Bone marrow aspirate smear.
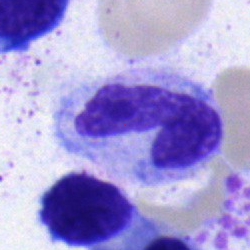

Showing a band-form neutrophil.